May-Grünwald-Giemsa/Pappenheim stain. Bone marrow smear
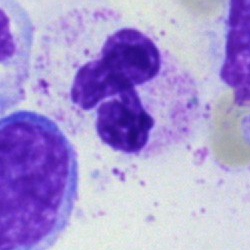

Classification = neutrophil (segmented).